Bone marrow smear: 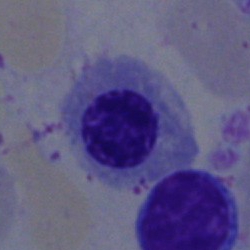 Morphology → nucleated red cell.